Bone marrow smear:
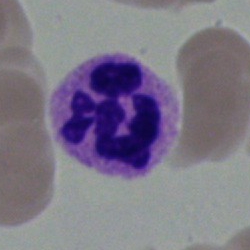
{"cell_type": "neutrophil (segmented)", "lineage": "myeloid"}